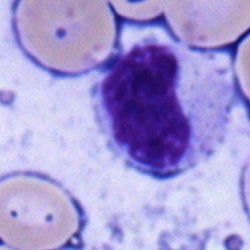 Showing a metamyelocyte.